Bone marrow aspirate smear.
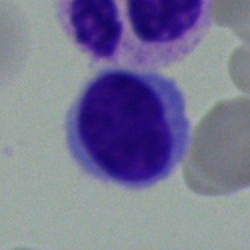 The morphological class is lymphocyte.